Bone marrow smear
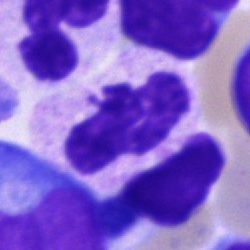Cell at the center identified as a polymorphonuclear neutrophil.